Bone marrow smear · single-cell crop
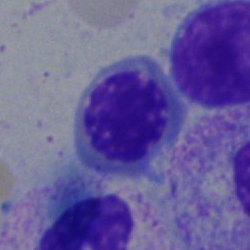 Showing a nucleated red blood cell.